Bone marrow aspirate smear.
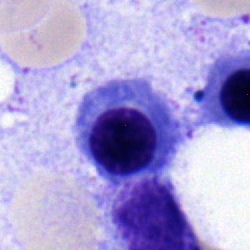 A normoblast.